Bone marrow aspirate smear
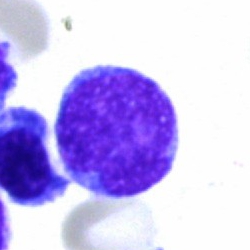Showing a lymphocyte.